Bone marrow smear. Brightfield, 40× oil-immersion objective.
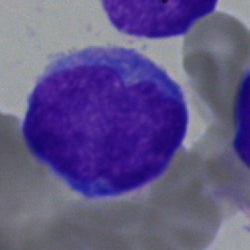

Q: What is shown here?
A: This is a blast.